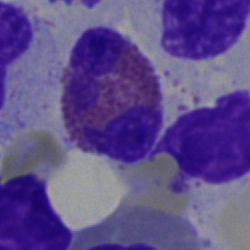
Q: What is shown here?
A: It is an eosinophilic granulocyte.